Bone marrow smear · image size 250×250 · 40× oil immersion: 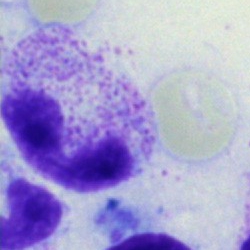

Specimen: bone marrow aspirate smear.
Cell type: neutrophil (band).
Lineage: myeloid.